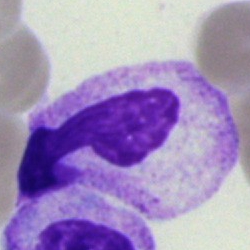

Specimen: bone marrow smear.
Classification: unidentifiable cell.